Bone marrow smear. Brightfield microscopy, 40× oil immersion
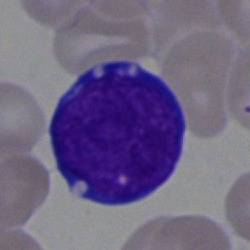
The cell is blast cell.